Bone marrow aspirate smear — 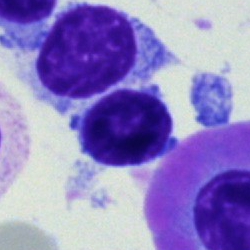Q: What cell is this?
A: It is a lymphocyte.